Bone marrow smear — 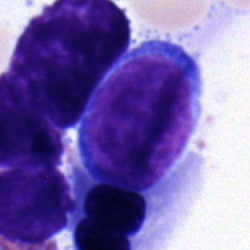
Impression — blast cell.